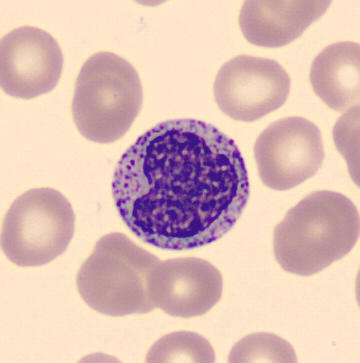

Specimen: peripheral blood smear.
Classification: metamyelocyte.
Lineage: myeloid.